Bone marrow smear:
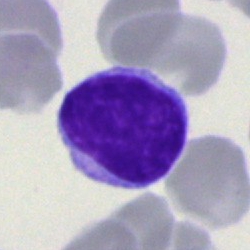

Lymphocyte.